Bone marrow smear — 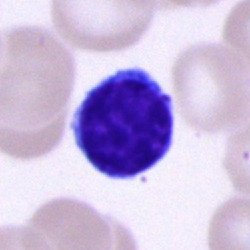 Classification = lymphocyte.